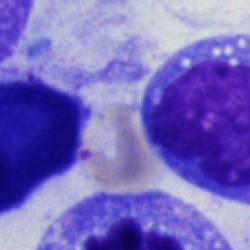Morphological class — blast.